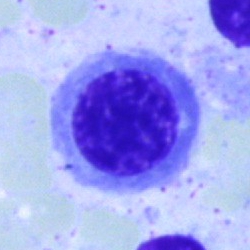
Q: Identify the cell.
A: Normoblast.